Peripheral blood smear — 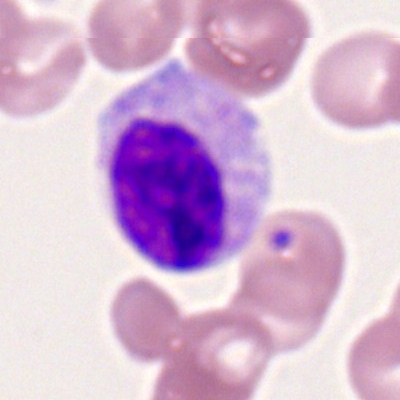
The cell shown is a typical lymphocyte.